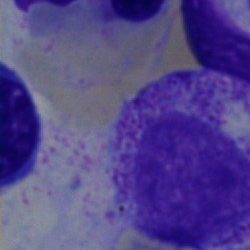Showing an artifact.